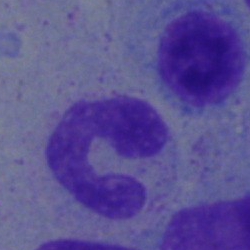 Morphology → band neutrophil.